Bone marrow aspirate smear:
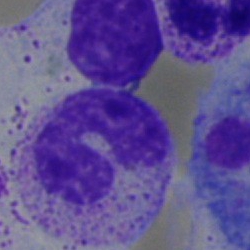
Q: What is shown here?
A: It is a band-form neutrophil.